MGG-stained; bone marrow aspirate smear.
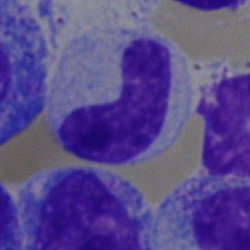A band neutrophil.